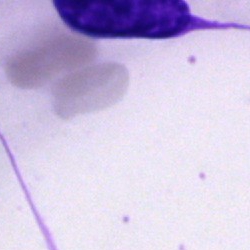
Single-cell crop from a bone marrow smear: artifact.